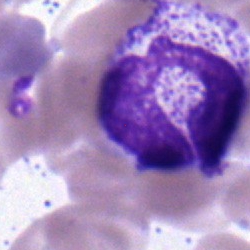

Segmented neutrophil.